Bone marrow smear.
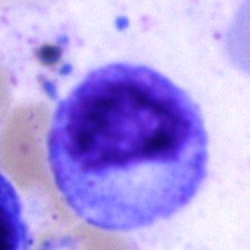 Specimen: bone marrow smear.
Cell type: promyelocyte.
Lineage: myeloid.